Field centered on one cell · bone marrow aspirate smear.
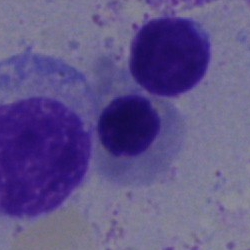 Specimen: bone marrow aspirate smear.
Morphological class: nucleated red blood cell.